Bone marrow aspirate smear; image size 250×250:
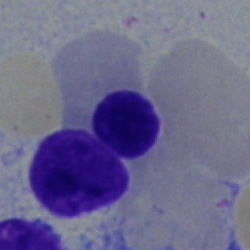 The morphological class is normoblast.